Bone marrow aspirate smear · 250 by 250 pixels
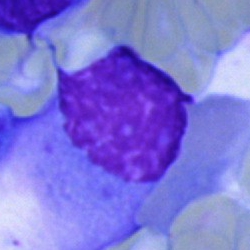Q: What is shown here?
A: Artifact.